40× objective, oil immersion · bone marrow aspirate smear · May-Grünwald-Giemsa stain.
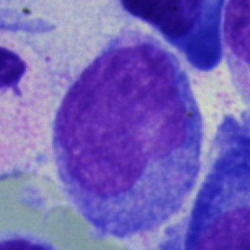

Specimen: bone marrow smear.
Cell: monocyte.